Romanowsky stain; peripheral blood film
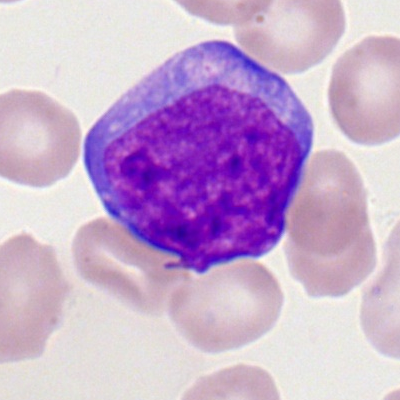 A myeloid blast.